Bone marrow aspirate smear — 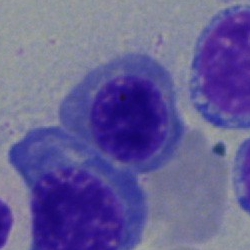

The cell is nucleated red blood cell.